Bone marrow aspirate smear · image size 250×250: 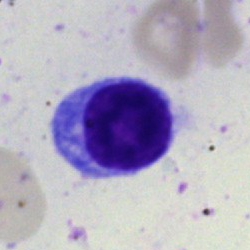Q: Identify the cell.
A: This is a lymphocyte.